Cell of interest centered in the field. Brightfield, 40× oil-immersion objective. Bone marrow smear: 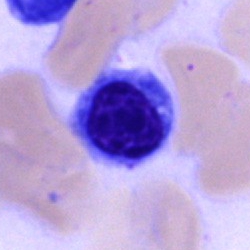 Nucleated red cell.